Bone marrow aspirate smear: 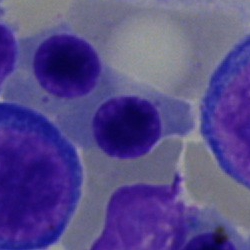 Q: Identify the cell.
A: A nucleated red blood cell.